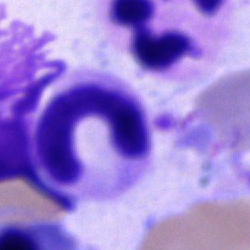Cell type: neutrophil (band).